Bone marrow aspirate smear — 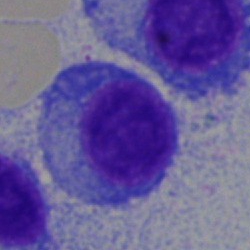 Showing a plasma cell.